Bone marrow smear; MGG-stained.
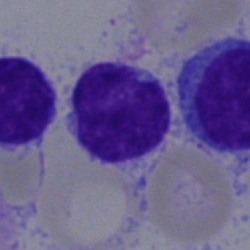

The cell type is lymphocyte.